Bone marrow smear. Pappenheim-stained: 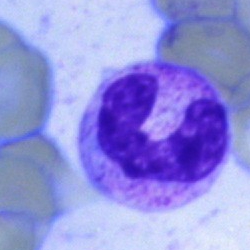
Q: Identify the cell.
A: Neutrophil (band).